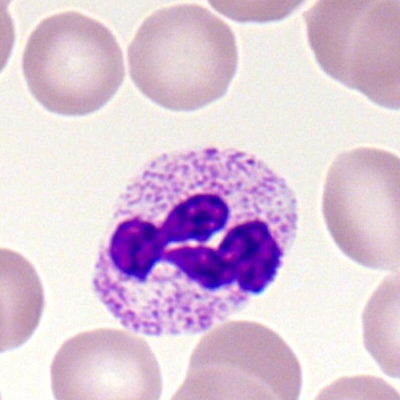 Morphology consistent with a neutrophil (segmented).